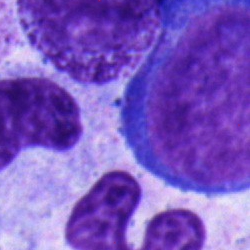

{"cell_type": "pronormoblast"}